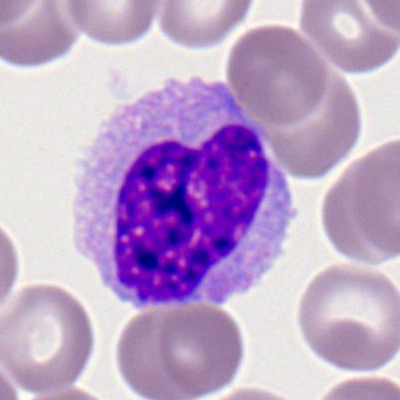A monocyte on a peripheral blood smear.